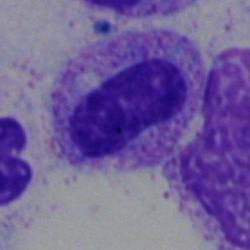

Morphology consistent with a band-form neutrophil.